Bone marrow aspirate smear. MGG-stained: 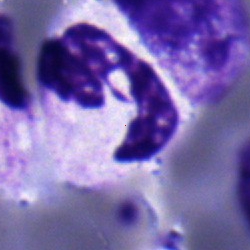

Classification = polymorphonuclear neutrophil.